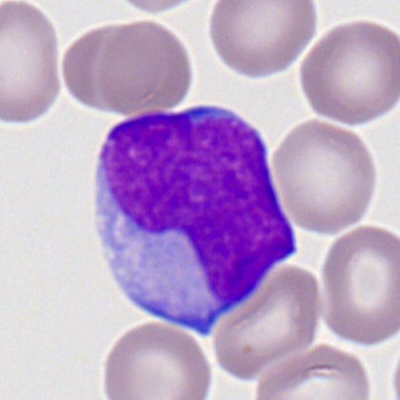

A myeloid blast on a peripheral blood smear.